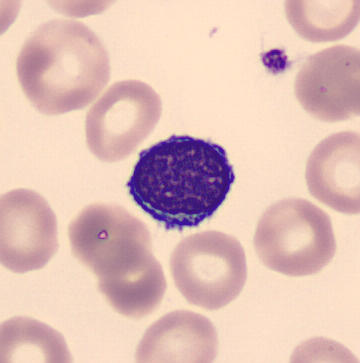 The cell shown is a lymphocyte.